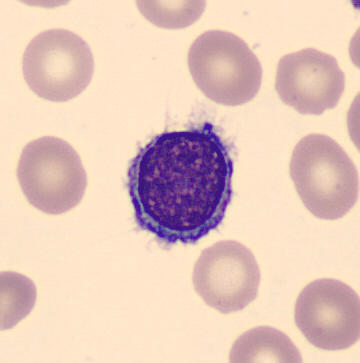
This is a lymphocyte. Preparation: Peripheral blood smear.